Brightfield, 40× oil-immersion objective. 250×250. Bone marrow smear:
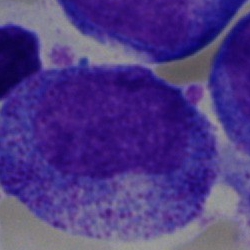
Morphology consistent with a progranulocyte.